Peripheral blood film — 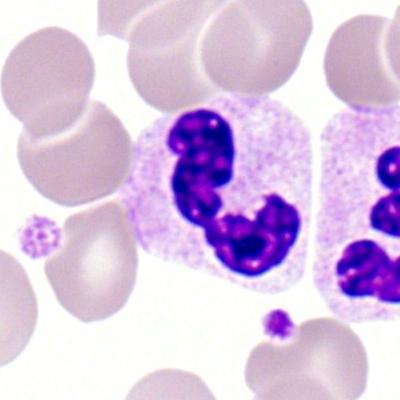

Specimen: peripheral blood smear.
Cell: polymorphonuclear neutrophil.